Bone marrow aspirate smear.
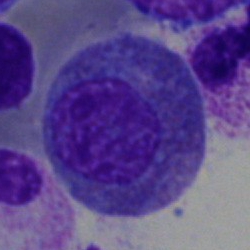
Specimen: bone marrow aspirate smear.
Cell type: eosinophilic granulocyte.
Lineage: myeloid.